Bone marrow aspirate smear: 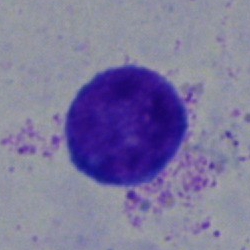 {"cell_type": "lymphocyte"}